Bone marrow smear — 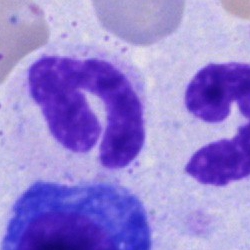
Specimen: bone marrow aspirate smear.
Cell: stab cell.